Bone marrow smear; 250 by 250 pixels — 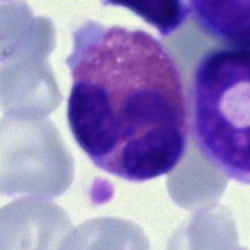

Specimen: bone marrow smear.
Classification: eosinophilic granulocyte.
Lineage: myeloid.